Peripheral blood smear — 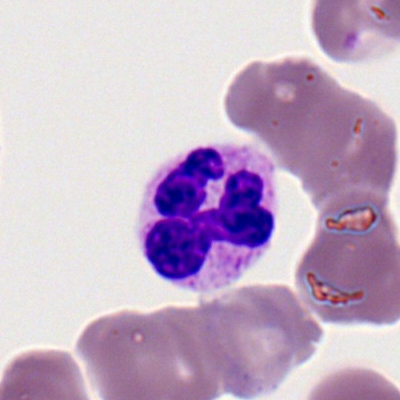

Morphological class: segmented neutrophil.